Bone marrow aspirate smear · 250×250: 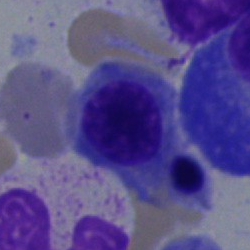

Q: Identify the cell.
A: Normoblast.